Bone marrow smear:
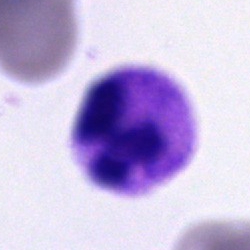
Specimen: bone marrow smear.
Morphological class: neutrophil (segmented).
Lineage: myeloid.